Bone marrow aspirate smear.
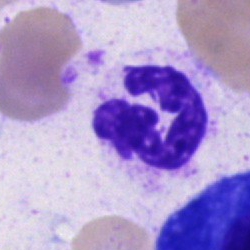

Specimen: bone marrow smear.
Classification: polymorphonuclear neutrophil.
Lineage: myeloid.